Single-cell crop · bone marrow smear:
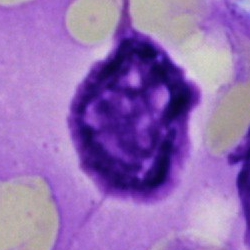

Cell type = artifact.